Cell of interest centered in the field · 40× objective, oil immersion · bone marrow aspirate smear
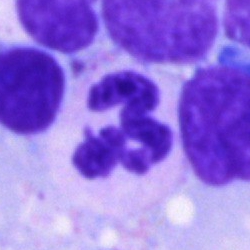Morphology → segmented neutrophil.